Peripheral blood smear:
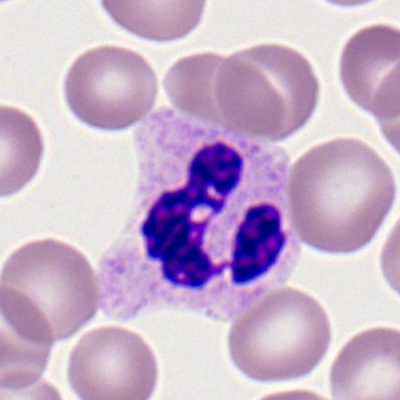
Morphological class = neutrophil (segmented).